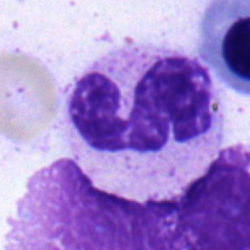A neutrophil (segmented) on a bone marrow smear.